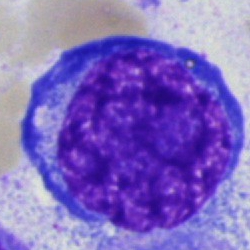Cell at the center identified as a proerythroblast.